Bone marrow smear.
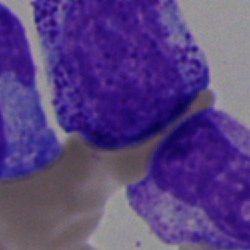

A progranulocyte.